Bone marrow aspirate smear:
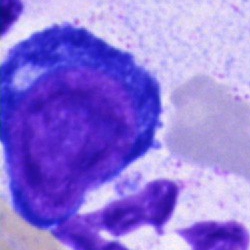 Cell: pronormoblast.